Bone marrow aspirate smear
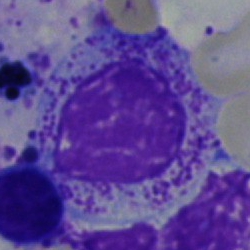

Morphological class = myelocyte.